May-Grünwald-Giemsa stain; field centered on one cell; bone marrow aspirate smear:
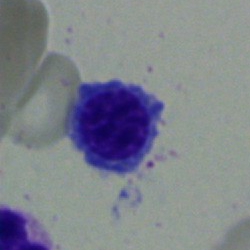
This is a normoblast.